Brightfield microscopy, 40× oil immersion. Bone marrow smear: 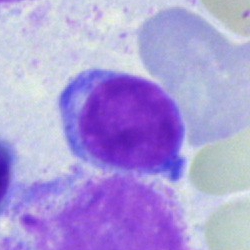

Cell — lymphocyte.